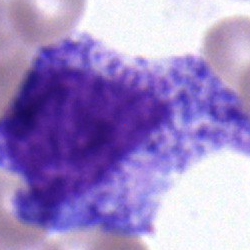
{"cell_type": "myelocyte"}